Peripheral blood smear
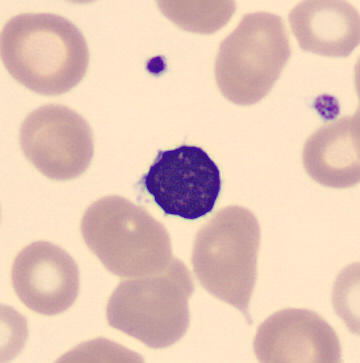

Specimen: peripheral blood smear.
Cell type: lymphocyte.
Lineage: lymphoid.